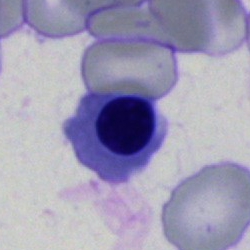

Classification = normoblast.